Bone marrow aspirate smear; May-Grünwald-Giemsa/Pappenheim stain; field centered on one cell
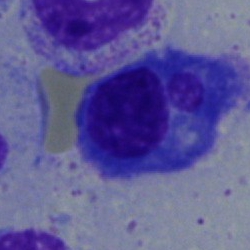
Plasma cell.